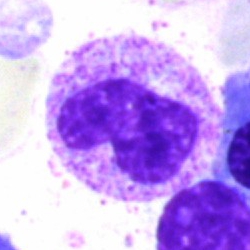Q: What cell is this?
A: A metamyelocyte.